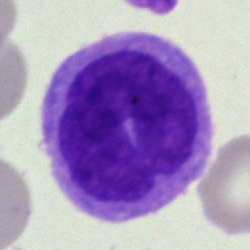
{"cell_type": "monocyte", "lineage": "myeloid"}